250×250 px · Pappenheim-stained · bone marrow aspirate smear
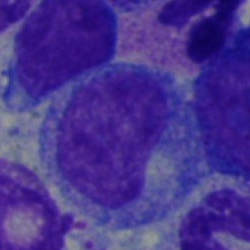
Morphology → myelocyte.